Bone marrow aspirate smear — 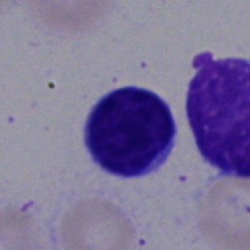 Cell — lymphocyte.